Bone marrow aspirate smear: 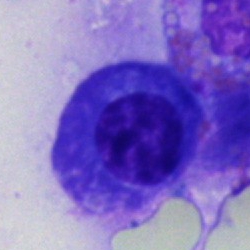
Plasma cell.